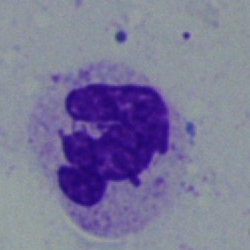

Neutrophil (segmented).